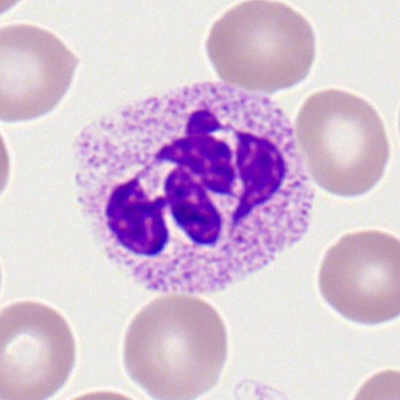

This is a segmented neutrophil.